Bone marrow aspirate smear · Pappenheim-stained
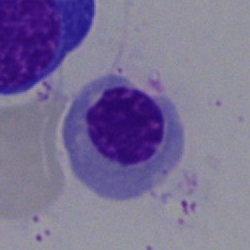

Classification = erythroblast.